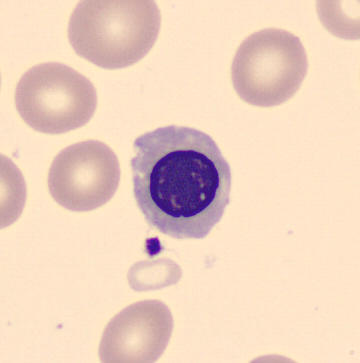

Impression — erythroblast.